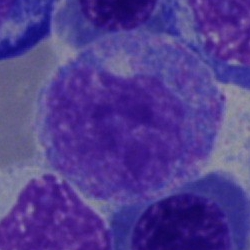 Q: What type of cell is this?
A: It is a promyelocyte.